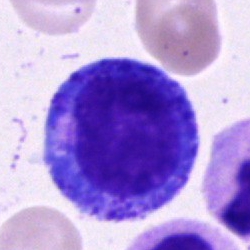 Cell type = promyelocyte.